Bone marrow aspirate smear — 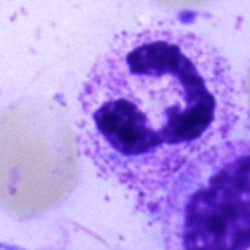Q: What is shown here?
A: A segmented neutrophil.